May-Grünwald-Giemsa/Pappenheim stain. 250 by 250 pixels. Bone marrow aspirate smear — 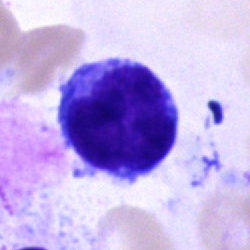
This is a blast cell.